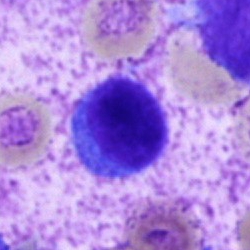Impression — lymphocyte.